Bone marrow aspirate smear — 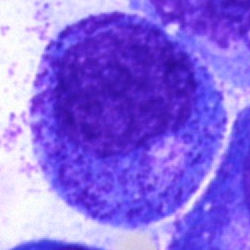
Cell: promyelocyte.